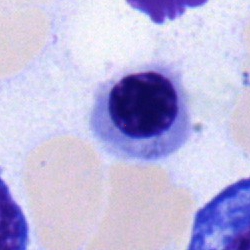 Q: Identify the cell.
A: Nucleated red cell.